Bone marrow smear. Brightfield microscopy, 40× oil immersion. Single-cell crop: 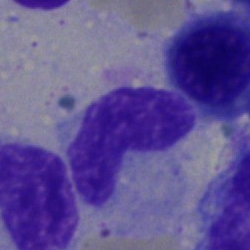

{"cell_type": "band-form neutrophil", "lineage": "myeloid"}